Bone marrow aspirate smear:
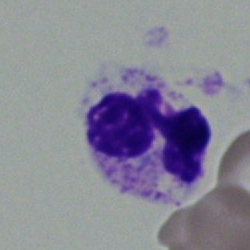 Cell type — segmented neutrophil.